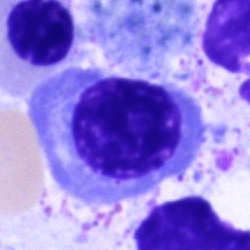

Q: What cell is this?
A: Nucleated red cell.